40× oil immersion. Bone marrow aspirate smear. Cropped around one cell
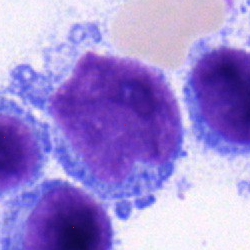 The cell shown is a lymphocyte.